Bone marrow smear. Brightfield, 40× oil-immersion objective. May-Grünwald-Giemsa/Pappenheim stain — 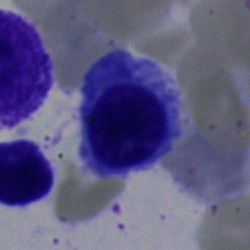 Classification — nucleated red cell.